Bone marrow smear:
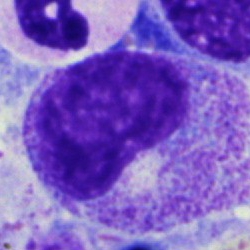Impression — promyelocyte.